Peripheral blood smear; Romanowsky-stained: 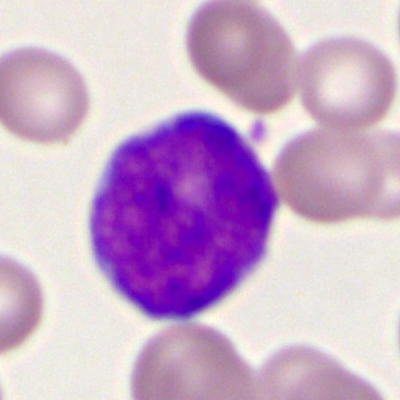

The cell shown is a myeloblast.